Bone marrow smear; May-Grünwald-Giemsa/Pappenheim stain
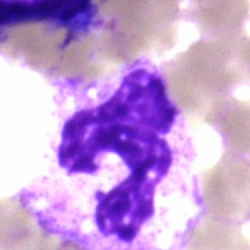

Specimen: bone marrow aspirate smear.
Classification: segmented neutrophil.
Lineage: myeloid.